M8 digital microscope (Precipoint), 100× oil immersion; peripheral blood smear; Romanowsky-stained:
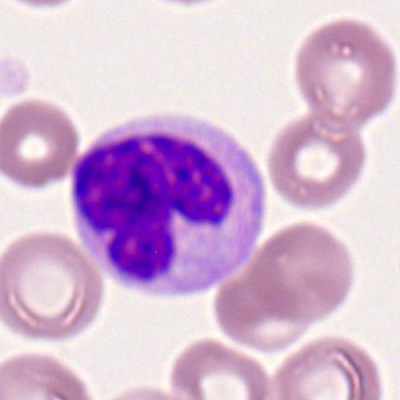{"cell_type": "segmented neutrophil"}